Bone marrow smear:
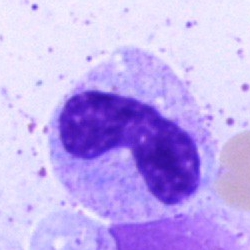 Specimen: bone marrow smear.
Morphological class: band-form neutrophil.
Lineage: myeloid.